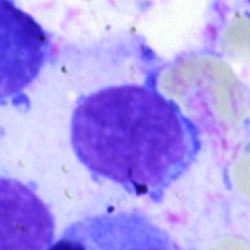Cell = lymphocyte.